Peripheral blood film
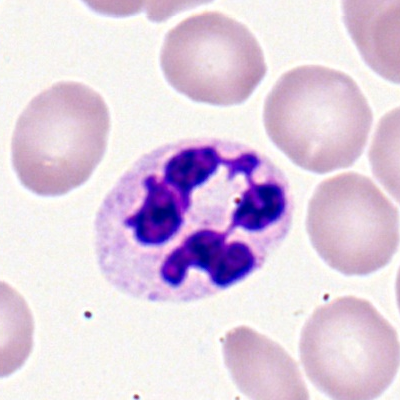 Morphology consistent with a segmented neutrophil.